Bone marrow aspirate smear; cropped around one cell.
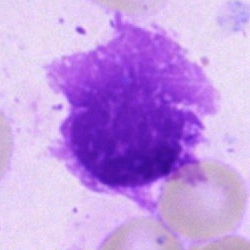 Q: What is shown here?
A: It is an artefact.